Bone marrow smear · May-Grünwald-Giemsa stain: 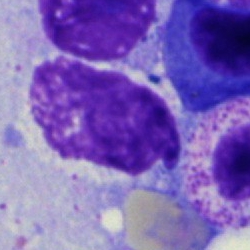

Q: What is shown here?
A: It is an artifact.